250 by 250 pixels; bone marrow aspirate smear.
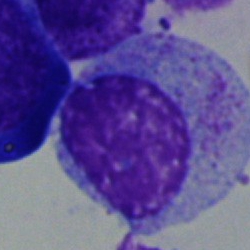 Morphological class: blast.